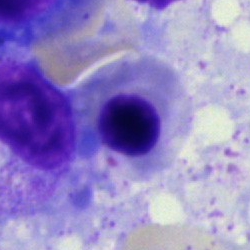

Morphological class: normoblast.